250×250 px. Single-cell crop. Bone marrow smear:
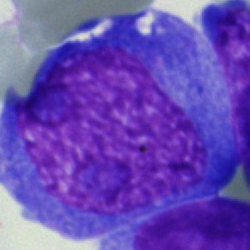Q: What type of cell is this?
A: It is a blast.